400×400; cell of interest centered in the field; peripheral blood film.
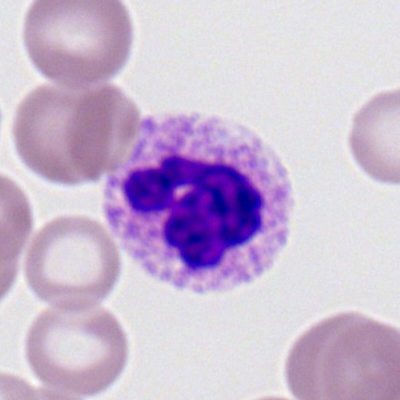

Specimen: peripheral blood smear.
Cell: neutrophil (segmented).
Lineage: myeloid.